Peripheral blood smear:
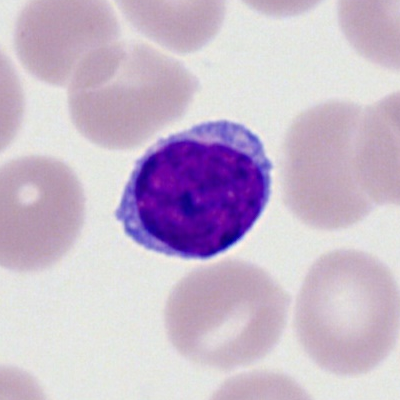

This is a lymphocyte.